Bone marrow aspirate smear. Brightfield microscopy, 40× oil immersion — 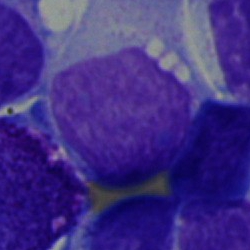

Showing a blast cell.